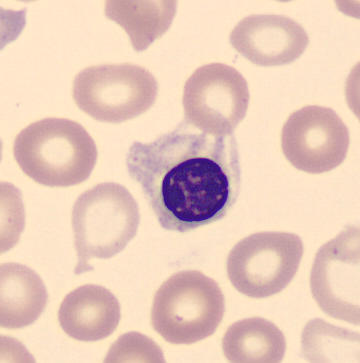Peripheral blood smear.

Impression — nucleated red blood cell.